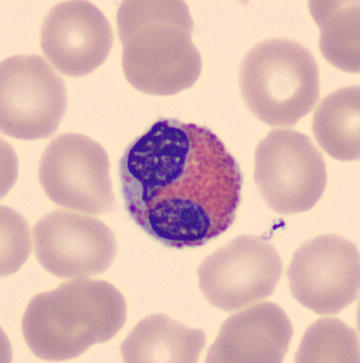 Peripheral blood smear.
Cell type = eosinophil.